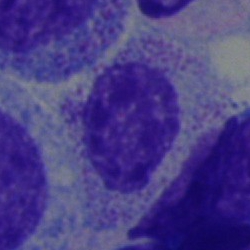 Myelocyte.